Bone marrow aspirate smear — 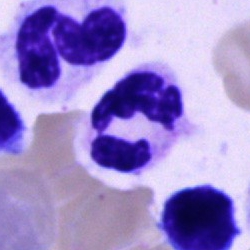

Morphology consistent with a neutrophil (segmented).